Single-cell crop. Bone marrow aspirate smear:
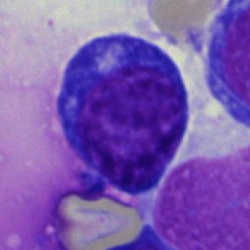Cell at the center identified as a normoblast.